40× oil immersion; bone marrow smear; May-Grünwald-Giemsa stain.
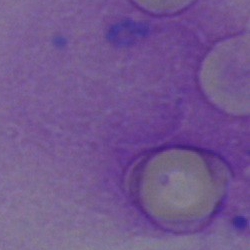
Showing an artefact.